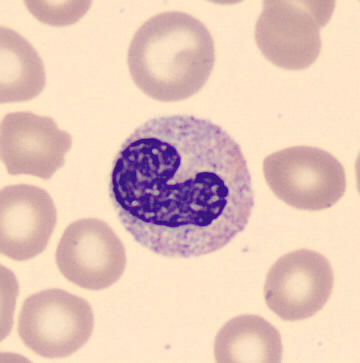 Peripheral blood smear; cell of interest centered in the field; automated cell imaging (CellaVision DM96).
Q: What is the morphological classification of this cell?
A: Neutrophil (band).